Bone marrow aspirate smear; brightfield, 40× oil-immersion objective; 250 by 250 pixels
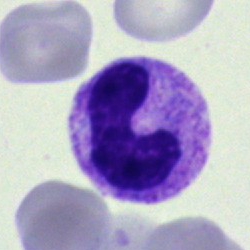Specimen: bone marrow smear.
Morphological class: neutrophil (band).
Lineage: myeloid.